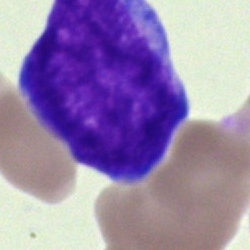Q: What cell is this?
A: This is a blast.